250×250 px; bone marrow aspirate smear.
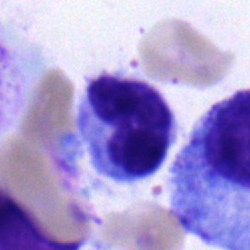 Classification = metamyelocyte.